Bone marrow aspirate smear: 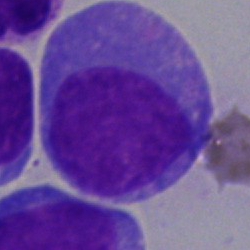
The cell shown is a blast.